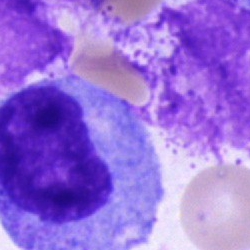

A promyelocyte.